Bone marrow aspirate smear. 40× objective, oil immersion.
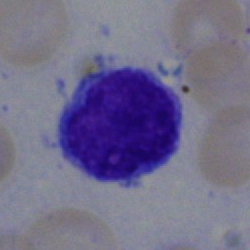 Morphology consistent with a lymphocyte.